250×250 · bone marrow smear: 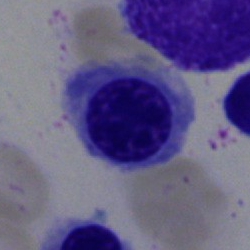 Specimen: bone marrow aspirate smear.
Cell type: nucleated red blood cell.
Lineage: erythroid.